Bone marrow smear · 250×250: 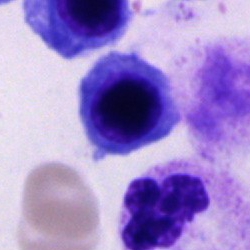 Q: What is the morphological classification of this cell?
A: This is a normoblast.